Cropped around one cell · brightfield microscopy, 40× oil immersion · bone marrow aspirate smear:
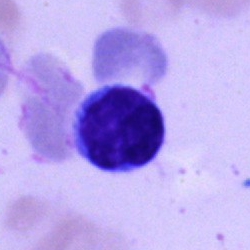
Showing a lymphocyte.